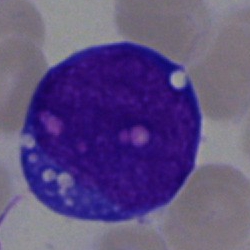Morphological class = blast.